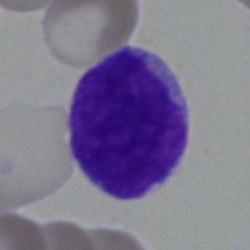

Q: What is the morphological classification of this cell?
A: It is a blast.